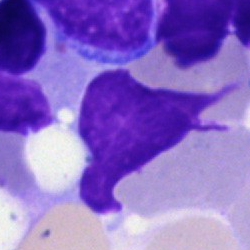 Q: What is shown here?
A: An artifact.